Bone marrow aspirate smear.
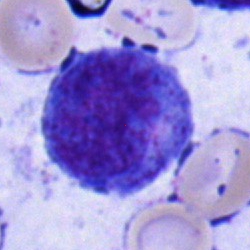Progranulocyte.